Image size 250×250; bone marrow aspirate smear: 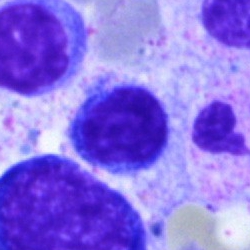

The cell type is lymphocyte.